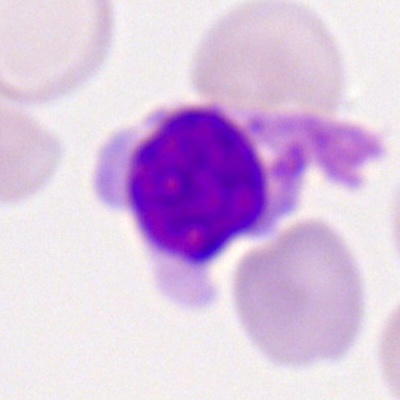

Classification: typical lymphocyte.